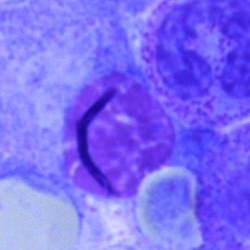Q: What is shown here?
A: This is a plasma cell.